Bone marrow aspirate smear — 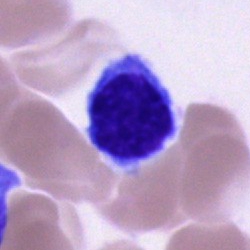
The cell shown is a lymphocyte.